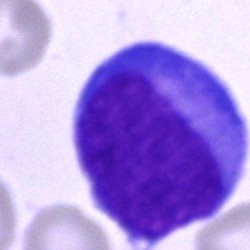

{"cell_type": "blast"}